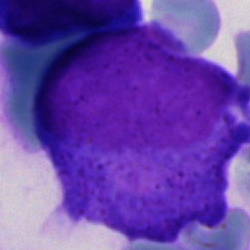

Q: What is shown here?
A: Blast cell.